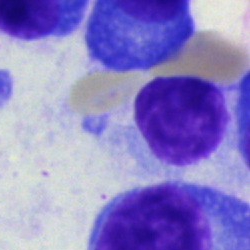Lymphocyte.